Peripheral blood smear:
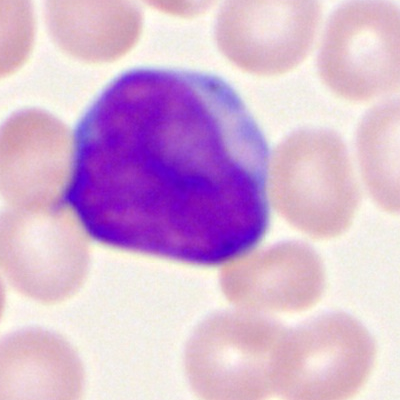

The morphological class is myeloblast.